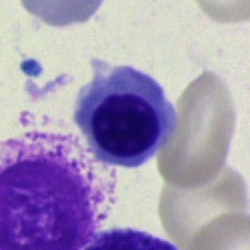
Showing a normoblast.